Bone marrow aspirate smear
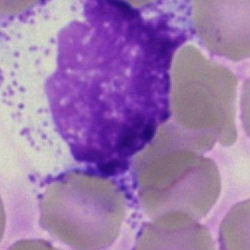Cell: artefact.